Bone marrow aspirate smear: 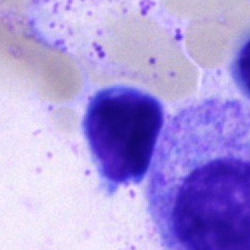 Q: Which cell type is shown here?
A: It is a lymphocyte.